Bone marrow aspirate smear.
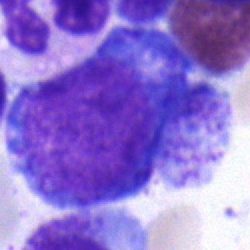

Specimen: bone marrow aspirate smear.
Cell type: promyelocyte.
Lineage: myeloid.